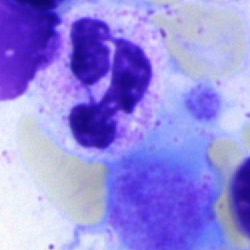
Q: What is shown here?
A: Segmented neutrophil.